Bone marrow smear · brightfield, 40× oil-immersion objective:
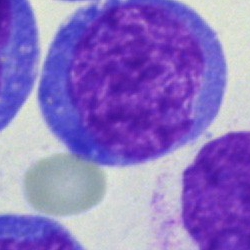Q: Identify the cell.
A: Blast.